Bone marrow smear
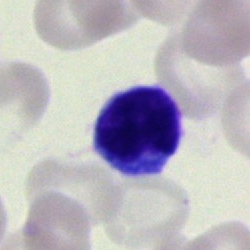

Cell — lymphocyte.